Bone marrow aspirate smear:
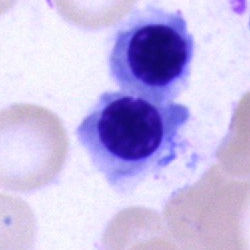
Specimen: bone marrow smear.
Cell: nucleated red blood cell.
Lineage: erythroid.